Cell of interest centered in the field · bone marrow smear · 250×250: 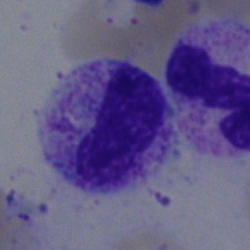 {"cell_type": "band neutrophil", "lineage": "myeloid"}